Bone marrow aspirate smear: 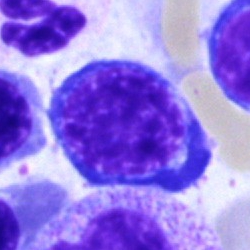 Specimen: bone marrow smear.
Cell: nucleated red cell.